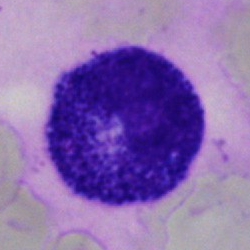 Specimen: bone marrow aspirate smear.
Morphological class: promyelocyte.